Peripheral blood film; 400×400 px — 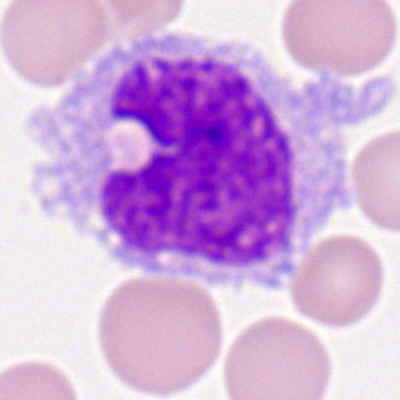
Morphological class: monocyte.